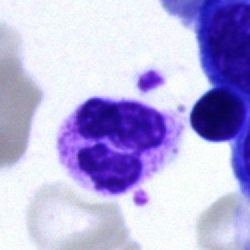Single-cell crop from a bone marrow smear: segmented neutrophil.